Peripheral blood smear; 400 by 400 pixels
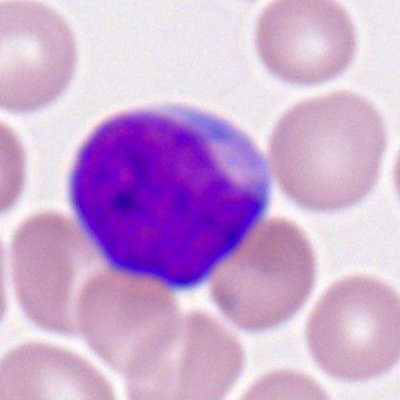 Q: What type of cell is this?
A: It is a myeloblast.